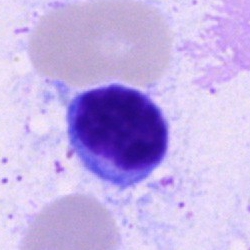 A lymphocyte.